Cropped around one cell · bone marrow aspirate smear · brightfield microscopy, 40× oil immersion:
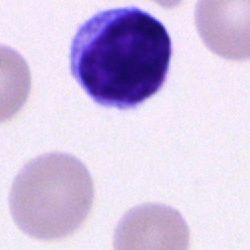 Showing a lymphocyte.